Image size 250×250. Bone marrow smear. Brightfield, 40× oil-immersion objective: 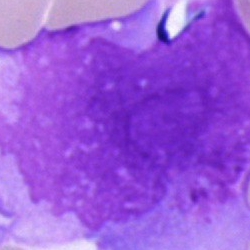 Q: What is shown here?
A: An artifact.